Bone marrow smear.
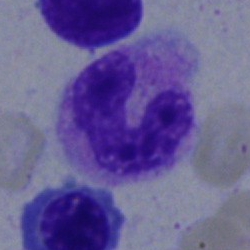
Morphology — band-form neutrophil.